Bone marrow smear: 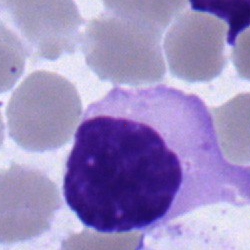Q: What is shown here?
A: Lymphocyte.